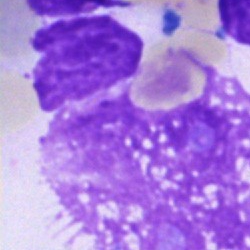Q: What is shown here?
A: This is an artefact.